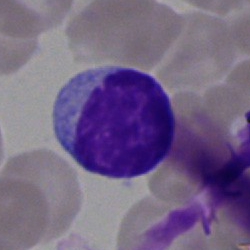Cell type: lymphocyte.